MGG-stained · bone marrow smear:
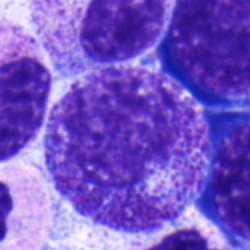 This is a myelocyte.